Brightfield, 40× oil-immersion objective. Bone marrow aspirate smear. Cell of interest centered in the field
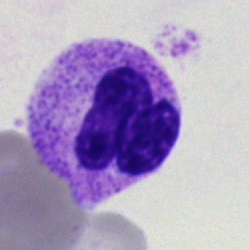

Cell type = polymorphonuclear neutrophil.